Bone marrow aspirate smear:
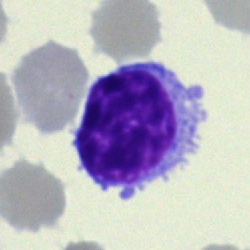The morphological class is lymphocyte.